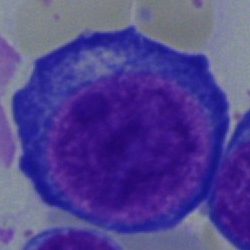

Bone marrow aspirate smear, cell at the center — pronormoblast.